Bone marrow smear; 40× oil immersion: 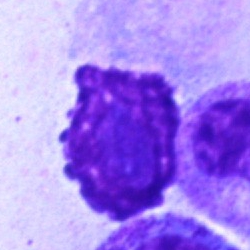 Classification: artefact.